Peripheral blood smear. Romanowsky-type stain
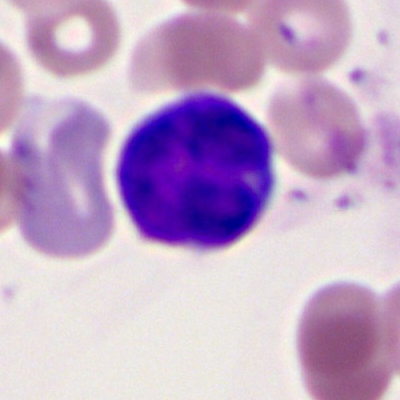

Q: What type of cell is this?
A: A myeloblast.